250×250 px. May-Grünwald-Giemsa stain. Bone marrow aspirate smear
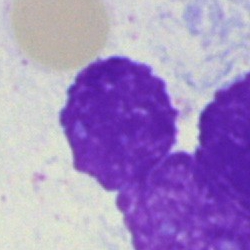Cell at the center identified as an artifact.